Bone marrow aspirate smear.
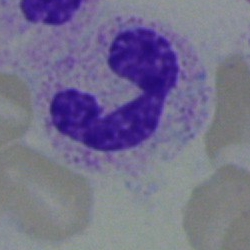

Impression — segmented neutrophil.